Brightfield, 40× oil-immersion objective · bone marrow aspirate smear · cell of interest centered in the field.
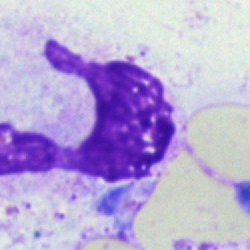

Specimen: bone marrow smear.
Cell: artefact.